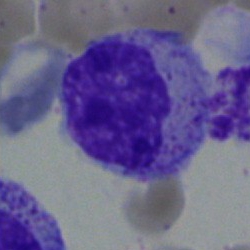 Q: What is shown here?
A: Myelocyte.